Peripheral blood film: 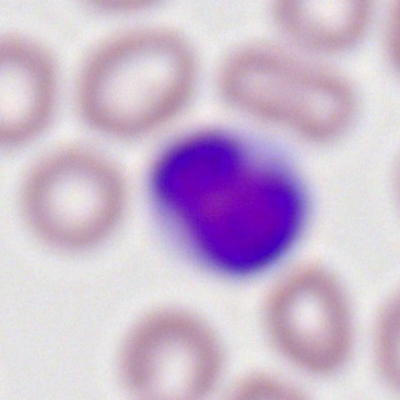

Morphology consistent with a lymphocyte.